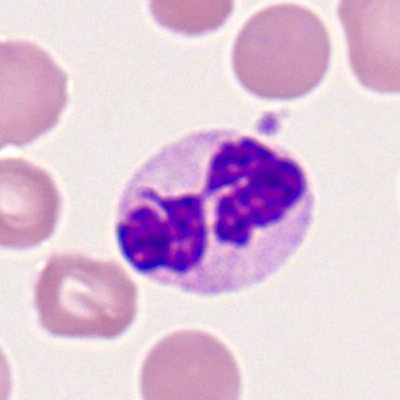

Cell at the center identified as a segmented neutrophil.